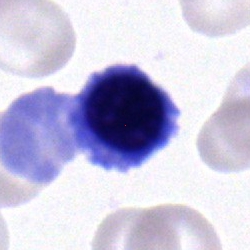
Cell at the center identified as a normoblast.